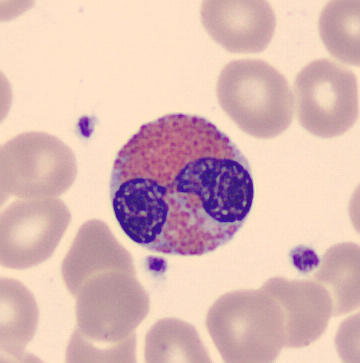 Cell type — eosinophil. Peripheral blood smear.